Pappenheim-stained · bone marrow aspirate smear: 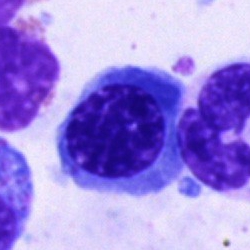Showing a nucleated red blood cell.